May-Grünwald-Giemsa stain; bone marrow smear
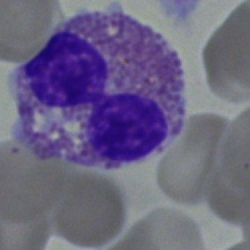

Specimen: bone marrow smear.
Cell: eosinophilic granulocyte.
Lineage: myeloid.